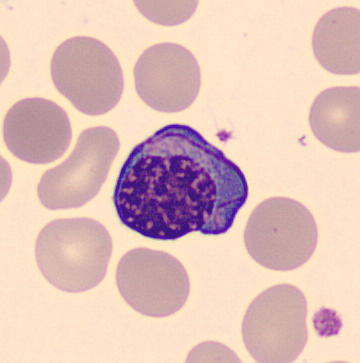 Specimen: peripheral blood smear.
Morphological class: normoblast.
Cell of interest centered in the field · MGG-stained.